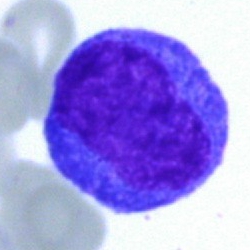

Q: What type of cell is this?
A: A monocyte.